Bone marrow aspirate smear:
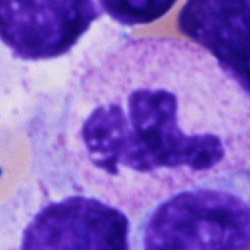

A polymorphonuclear neutrophil.